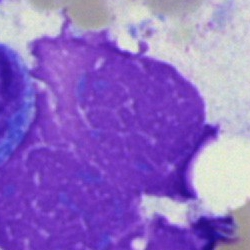

Morphology — artifact.